Bone marrow aspirate smear · 250×250 px: 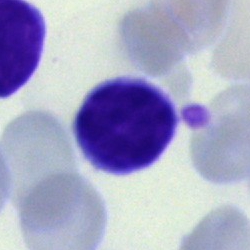
A lymphocyte.